Romanowsky-type stain; peripheral blood film; 100× objective, oil immersion
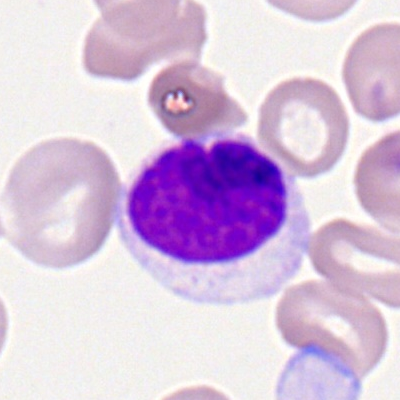 Morphological class = typical lymphocyte.